Peripheral blood film: 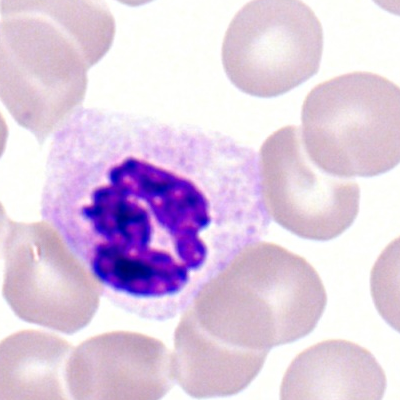

Cell at the center identified as a polymorphonuclear neutrophil.